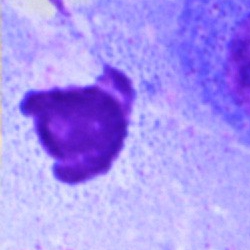 Morphological class = artifact.